250×250; bone marrow smear
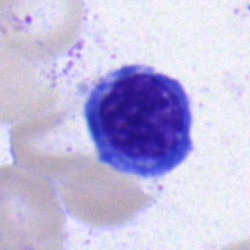
Specimen: bone marrow smear.
Cell: normoblast.